250 by 250 pixels; bone marrow aspirate smear:
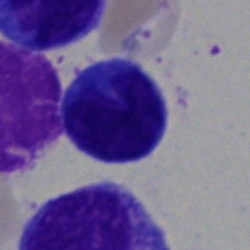

Morphology consistent with a lymphocyte.